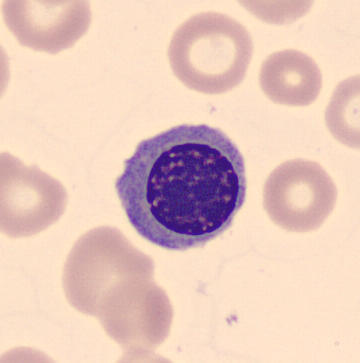
Preparation: Peripheral blood film. Automated cell imaging (CellaVision DM96). The cell shown is an erythroblast.